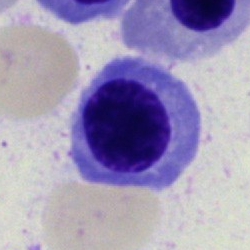

Specimen: bone marrow aspirate smear.
Cell type: nucleated red blood cell.
Lineage: erythroid.